Bone marrow smear · brightfield, 40× oil-immersion objective: 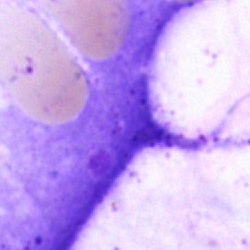The cell type is artefact.